Bone marrow aspirate smear.
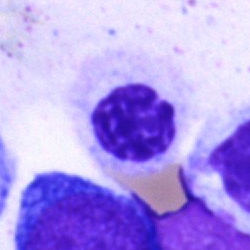 A nucleated red blood cell.